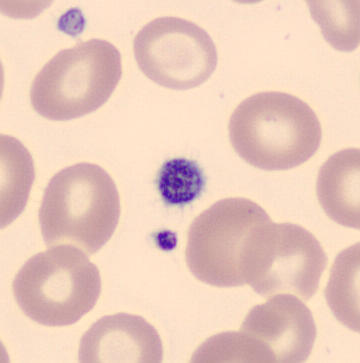The cell type is platelet. May Grünwald-Giemsa stain · peripheral blood film.